Bone marrow smear.
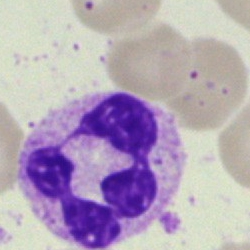 Morphology consistent with a polymorphonuclear neutrophil.